Peripheral blood film
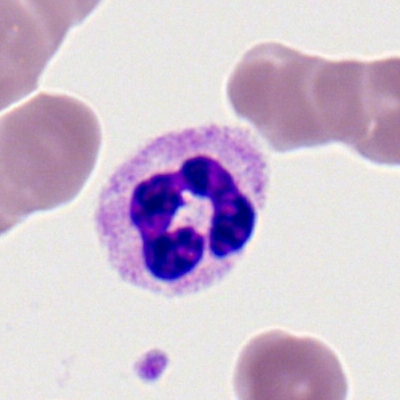Cell at the center identified as a segmented neutrophil.